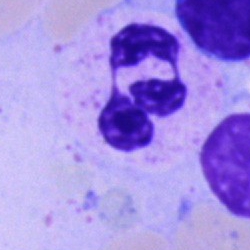
Cell at the center identified as a segmented neutrophil.